250 by 250 pixels · bone marrow aspirate smear.
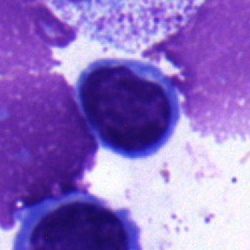 The morphological class is lymphocyte.